Peripheral blood smear
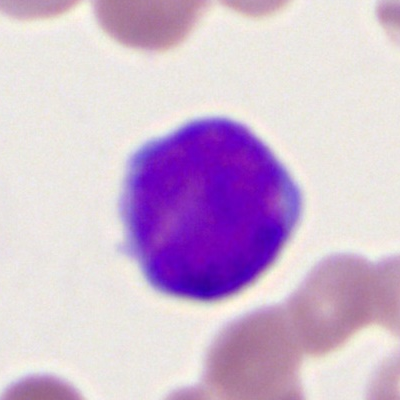
The cell shown is a myeloblast.